Bone marrow aspirate smear. 250×250.
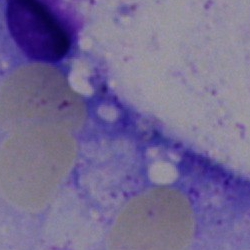

An artefact.